250×250 px · Pappenheim-stained · bone marrow smear: 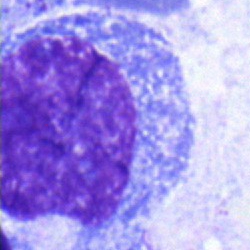

Morphology → promyelocyte.